Bone marrow smear
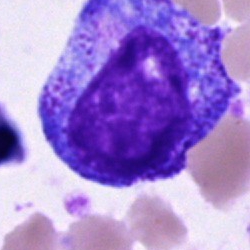Q: What is the morphological classification of this cell?
A: It is a promyelocyte.